Bone marrow smear.
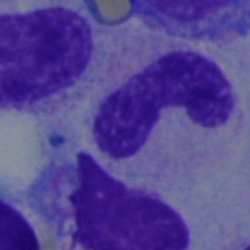

Cell type — band neutrophil.